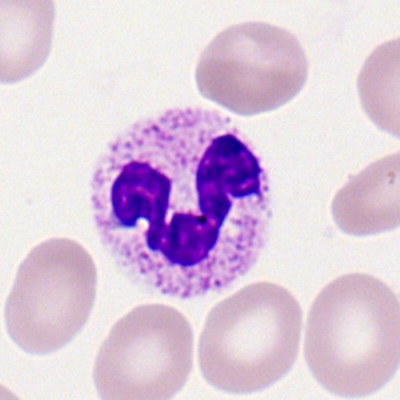
Classification: polymorphonuclear neutrophil.